Bone marrow aspirate smear: 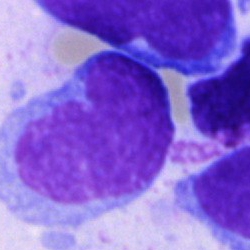
A blast.